Bone marrow smear — 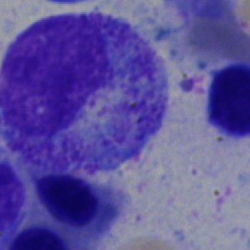Specimen: bone marrow aspirate smear.
Cell type: myelocyte.
Lineage: myeloid.